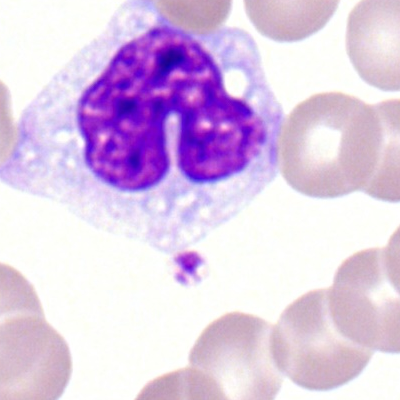
Specimen: peripheral blood film.
Cell: monocyte.
Lineage: myeloid.